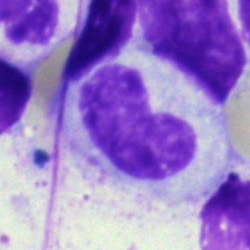 The cell shown is a band-form neutrophil.